Bone marrow smear:
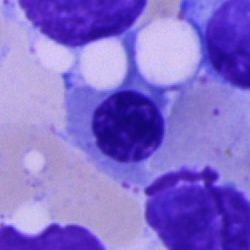Q: Which cell type is shown here?
A: A nucleated red blood cell.